Cropped around one cell; bone marrow aspirate smear:
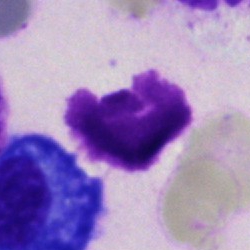 An artifact.